Peripheral blood smear.
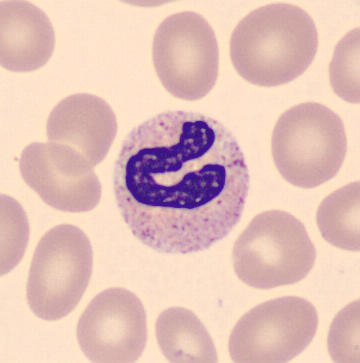
Cell at the center identified as a neutrophil (band).